Bone marrow aspirate smear: 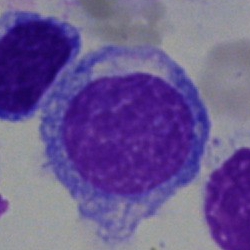 This is a lymphocyte.